Bone marrow smear — 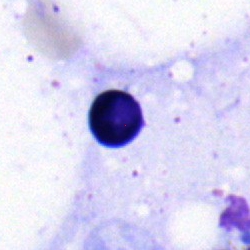

Morphology consistent with an erythroblast.